Bone marrow aspirate smear: 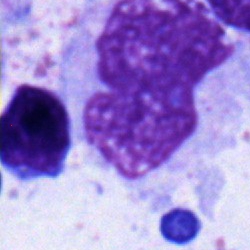

Q: Which cell type is shown here?
A: This is a lymphocyte.